Bone marrow smear — 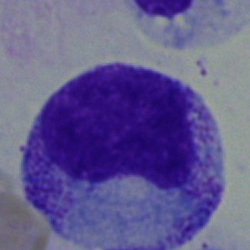 Q: What type of cell is this?
A: Myelocyte.